Bone marrow smear
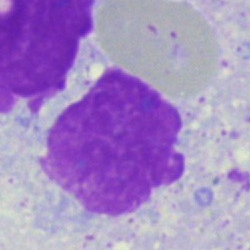Specimen: bone marrow smear.
Cell: artefact.